Bone marrow smear: 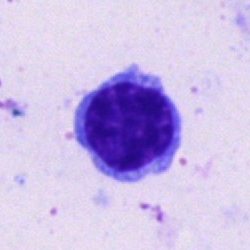Cell type: lymphocyte.